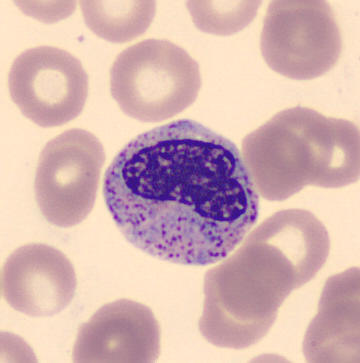Morphology — metamyelocyte.
Acquisition: MGG-stained · peripheral blood smear.